Peripheral blood smear
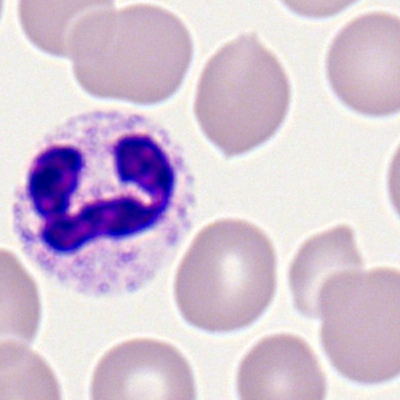

Specimen: peripheral blood smear.
Classification: neutrophil (segmented).
Lineage: myeloid.